Cropped around one cell · bone marrow smear: 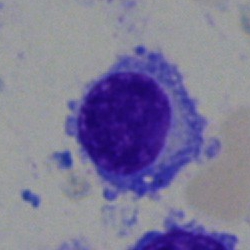

Cell = plasma cell.